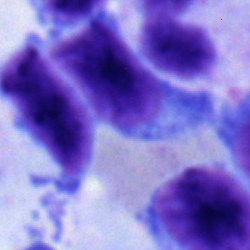The morphological class is lymphocyte.